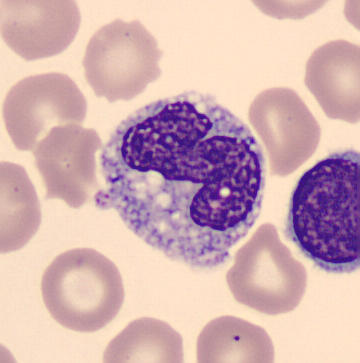Morphology — monocyte.